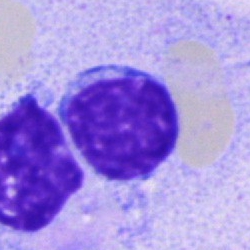
A lymphocyte on a bone marrow smear.